250×250; bone marrow smear: 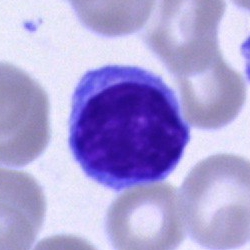
Cell type = lymphocyte.